Bone marrow smear
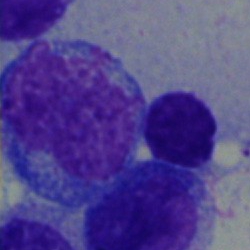
Cell type — blast.